Bone marrow aspirate smear:
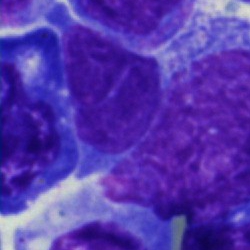 Morphology → blast cell.